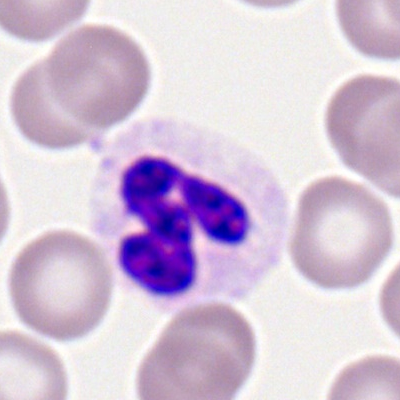 A polymorphonuclear neutrophil on a peripheral blood smear.